40× objective, oil immersion; bone marrow aspirate smear; single-cell crop
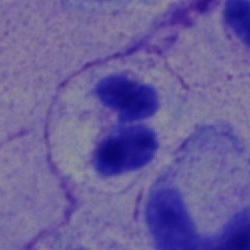
The cell type is polymorphonuclear neutrophil.